400×400 px; peripheral blood film — 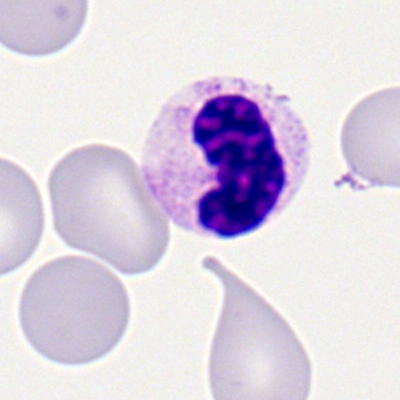 Specimen: peripheral blood smear.
Cell: segmented neutrophil.
Lineage: myeloid.